Brightfield microscopy, 40× oil immersion; bone marrow aspirate smear
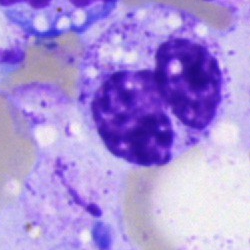The cell is segmented neutrophil.